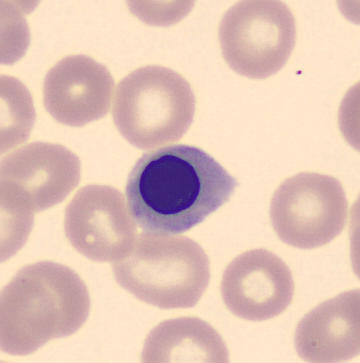
Normoblast.

Peripheral blood smear.